Bone marrow smear.
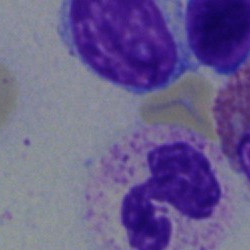Neutrophil (segmented).